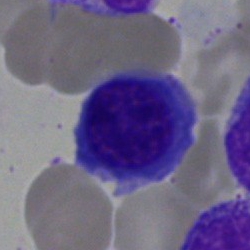
Bone marrow smear showing a nucleated red cell.